Bone marrow smear — 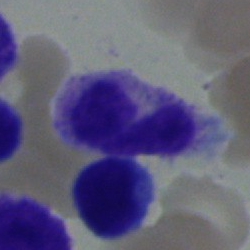 Classification — band-form neutrophil.